Bone marrow smear — 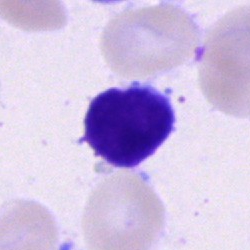
Morphological class: lymphocyte.